Image size 400×400; peripheral blood film
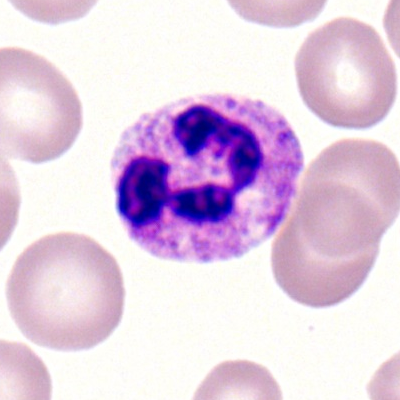

Specimen: peripheral blood smear.
Cell: neutrophil (segmented).
Lineage: myeloid.